Bone marrow smear: 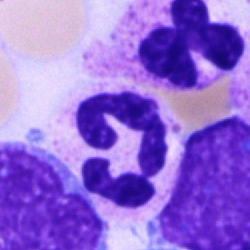 Morphological class — polymorphonuclear neutrophil.